Bone marrow aspirate smear
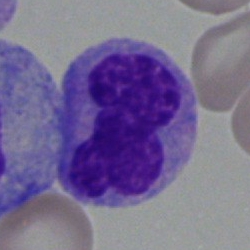Morphological class: monocyte.